Bone marrow smear; brightfield, 40× oil-immersion objective.
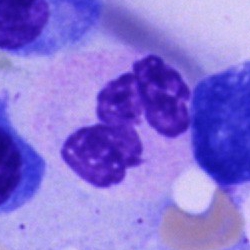 Q: What cell is this?
A: It is a segmented neutrophil.